MGG-stained; bone marrow smear
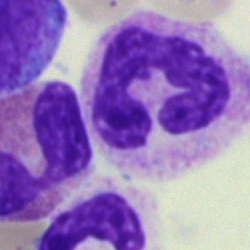 Neutrophil (segmented).